Bone marrow aspirate smear
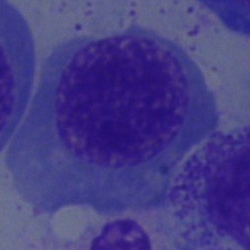
Morphology → nucleated red blood cell.